Bone marrow smear:
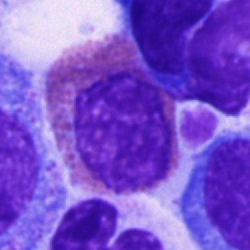This is an eosinophilic granulocyte.